Bone marrow aspirate smear.
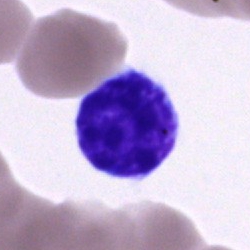
Impression — lymphocyte.